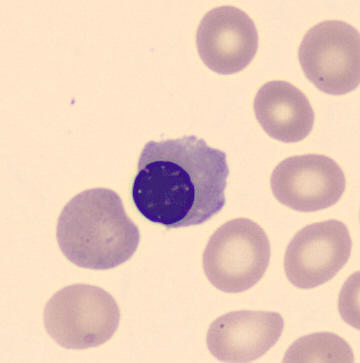

Preparation: Peripheral blood film; cell of interest centered in the field.
Identified as an erythroblast.